Bone marrow smear — 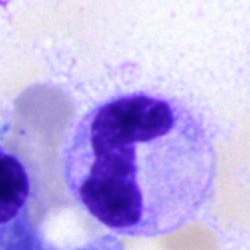

Q: Which cell type is shown here?
A: It is a band neutrophil.